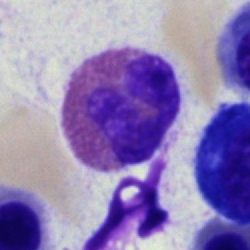

Showing an eosinophil.